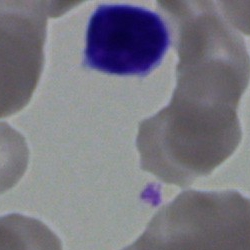
Bone marrow aspirate smear, cell at the center — lymphocyte.